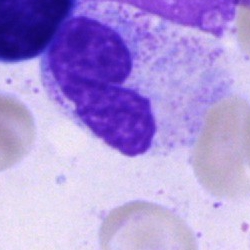 Specimen: bone marrow aspirate smear.
Morphological class: segmented neutrophil.